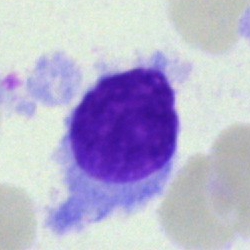
Specimen: bone marrow smear.
Classification: hairy cell.
Lineage: lymphoid.